Bone marrow aspirate smear · field centered on one cell
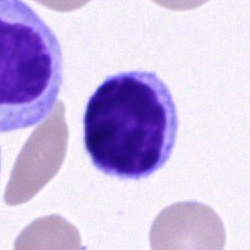 The cell shown is a lymphocyte.